Bone marrow smear:
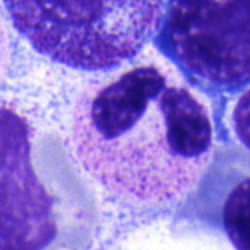Morphology consistent with a segmented neutrophil.